Bone marrow aspirate smear: 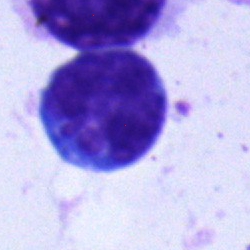

This is a lymphocyte.